MGG-stained · bone marrow aspirate smear · 250 by 250 pixels: 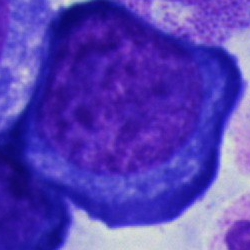Specimen: bone marrow aspirate smear.
Cell type: pronormoblast.
Lineage: erythroid.